Bone marrow aspirate smear: 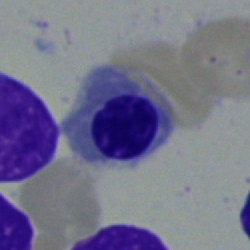 A nucleated red cell.